250×250; bone marrow aspirate smear: 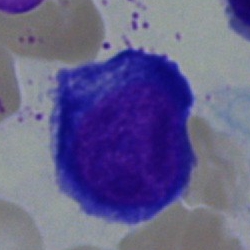 Specimen: bone marrow smear.
Cell: pronormoblast.
Lineage: erythroid.